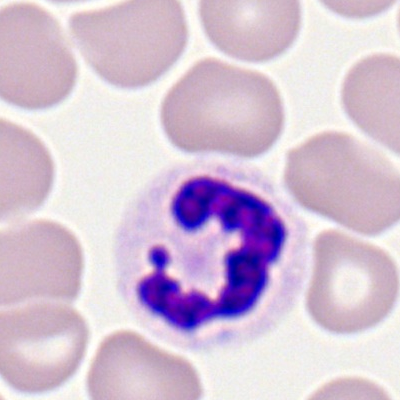 Peripheral blood smear showing a segmented neutrophil.